Bone marrow aspirate smear — 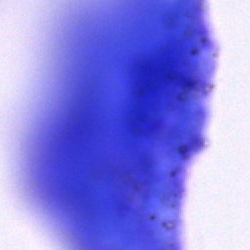 Morphological class: artefact.